Cropped around one cell · image size 250×250 · bone marrow aspirate smear: 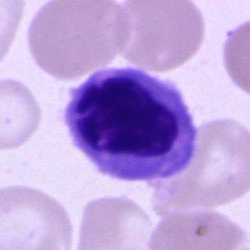This is a nucleated red blood cell.